Peripheral blood smear.
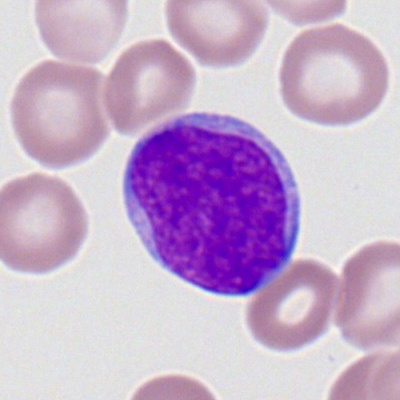

Morphological class: myeloblast.